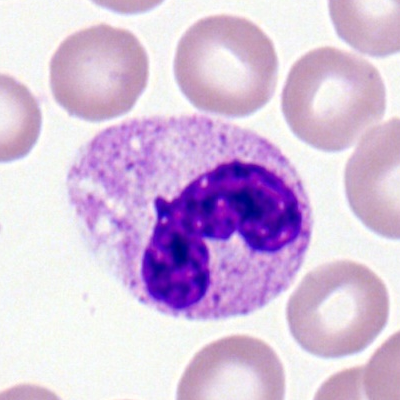

Cell — polymorphonuclear neutrophil.